Bone marrow smear · MGG-stained · cropped around one cell
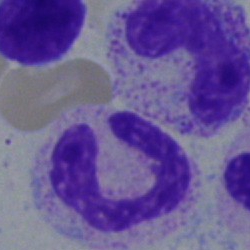 {"cell_type": "band-form neutrophil", "lineage": "myeloid"}